Bone marrow smear. May-Grünwald-Giemsa stain. Cropped around one cell: 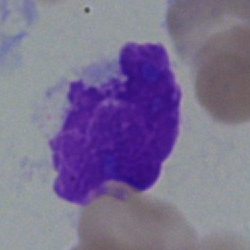

Artefact.